Bone marrow smear:
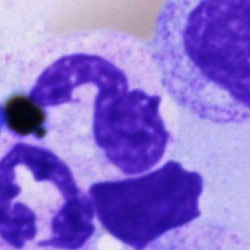 Cell — polymorphonuclear neutrophil.